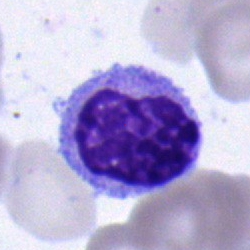Q: What type of cell is this?
A: This is a metamyelocyte.